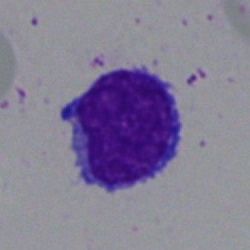
The cell is lymphocyte.